Bone marrow aspirate smear
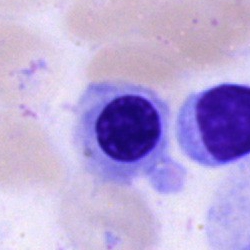
This is an erythroblast.